Bone marrow smear: 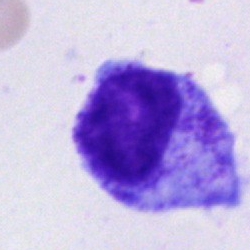
Impression — progranulocyte.